Bone marrow aspirate smear — 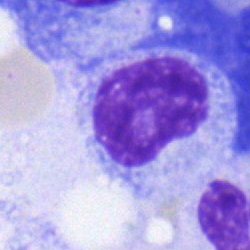A metamyelocyte.